Bone marrow aspirate smear — 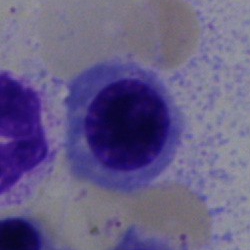 Specimen: bone marrow aspirate smear.
Morphological class: erythroblast.
Lineage: erythroid.